Bone marrow aspirate smear; Pappenheim-stained; 250 by 250 pixels
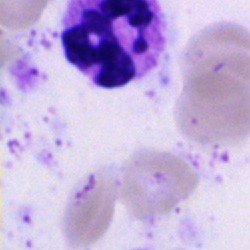
Morphology → segmented neutrophil.